Bone marrow smear: 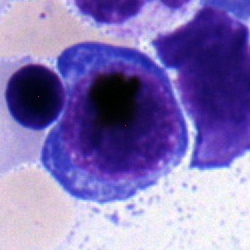 Specimen: bone marrow smear.
Classification: normoblast.